Cropped around one cell · bone marrow aspirate smear
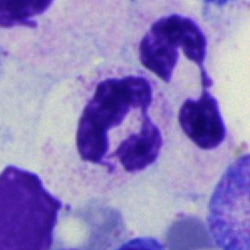
Q: What type of cell is this?
A: A polymorphonuclear neutrophil.